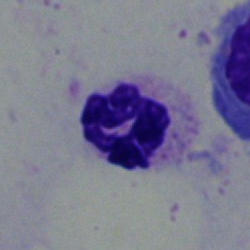
Neutrophil (segmented).